250×250 px · May-Grünwald-Giemsa/Pappenheim stain · bone marrow aspirate smear:
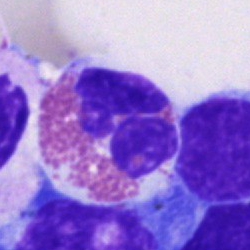 Eosinophilic granulocyte.